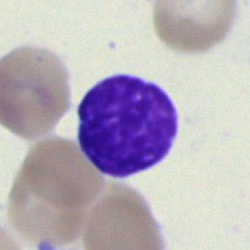The morphological class is lymphocyte.